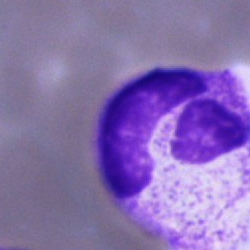

Q: Which cell type is shown here?
A: This is a polymorphonuclear neutrophil.